Bone marrow smear: 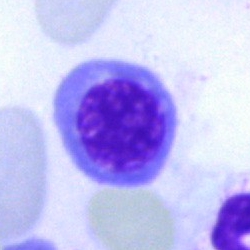

Morphology → nucleated red blood cell.